Bone marrow smear.
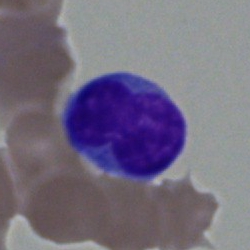Showing a lymphocyte.